Bone marrow smear:
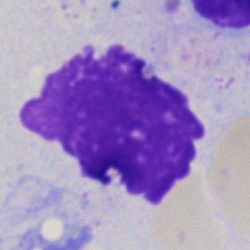

Morphology → artifact.